Bone marrow smear. 250×250.
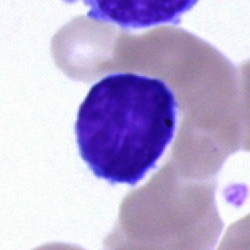 {"cell_type": "lymphocyte", "lineage": "lymphoid"}